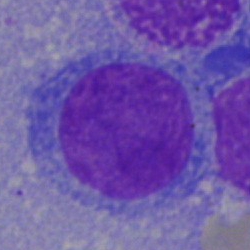 Q: What cell is this?
A: This is a blast.